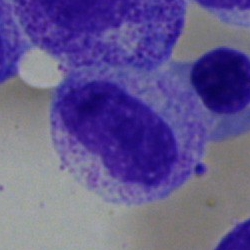Single-cell crop from a bone marrow smear: stab cell.